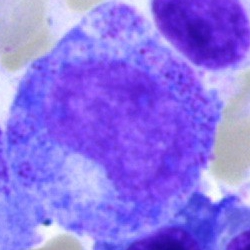Specimen: bone marrow aspirate smear.
Classification: progranulocyte.